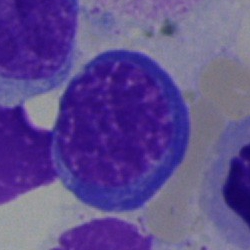 Morphology consistent with a nucleated red cell.